Bone marrow smear.
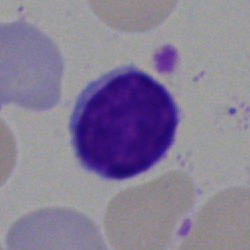 {"cell_type": "lymphocyte"}